Bone marrow smear.
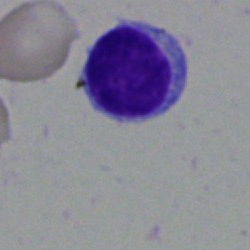

The cell is lymphocyte.